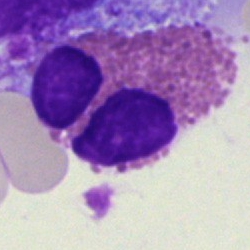 Specimen: bone marrow aspirate smear.
Cell: eosinophil.
Lineage: myeloid.